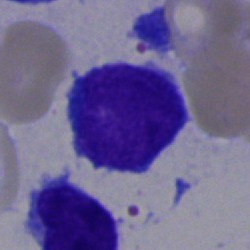
Cell — blast.